Bone marrow aspirate smear
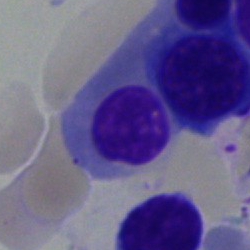 Q: What is the morphological classification of this cell?
A: Nucleated red blood cell.